Brightfield, 40× oil-immersion objective · bone marrow smear: 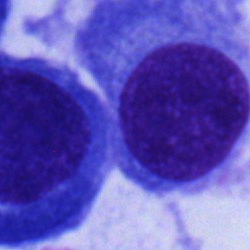
Specimen: bone marrow smear.
Classification: plasma cell.
Lineage: lymphoid.